Bone marrow aspirate smear · MGG-stained
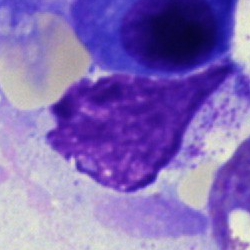Morphology — artefact.